Field centered on one cell; bone marrow smear; May-Grünwald-Giemsa stain — 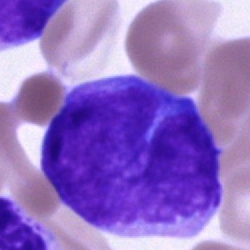

Q: Identify the cell.
A: Blast.